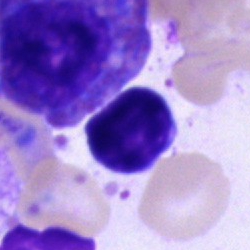

A lymphocyte.